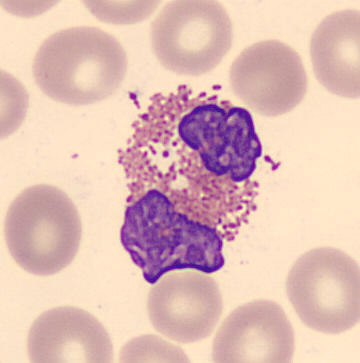Q: What type of cell is this?
A: This is an eosinophilic granulocyte.